Bone marrow aspirate smear:
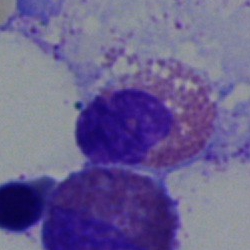 The cell shown is an eosinophil.